Bone marrow aspirate smear.
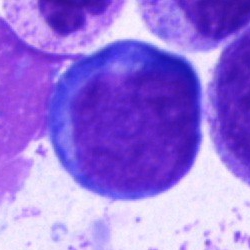 Morphology consistent with a proerythroblast.